Bone marrow smear
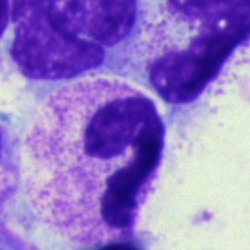 Showing a segmented neutrophil.